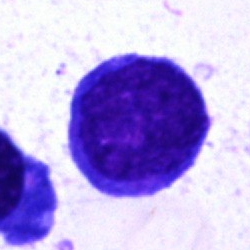

Blast.